Brightfield, 40× oil-immersion objective; MGG-stained; bone marrow aspirate smear:
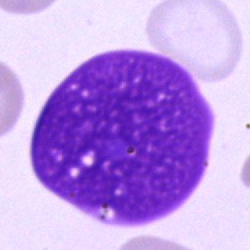
Cell at the center identified as an artefact.